Peripheral blood smear · cell of interest centered in the field: 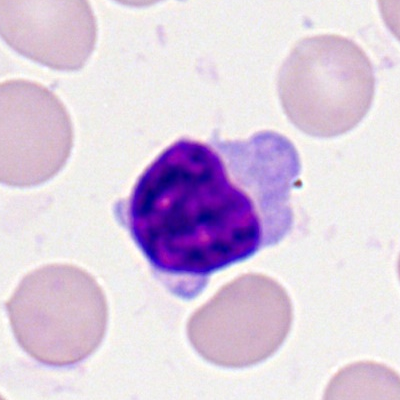
A typical lymphocyte.